Bone marrow smear: 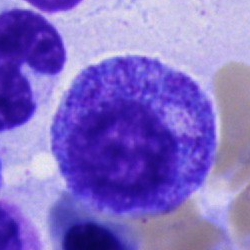 This is a progranulocyte.